Bone marrow smear · 250×250 px — 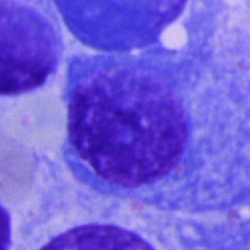

Q: Which cell type is shown here?
A: This is a plasmacyte.